May-Grünwald-Giemsa/Pappenheim stain. Bone marrow smear — 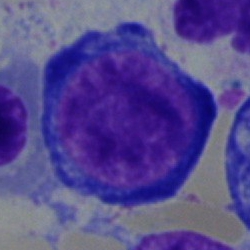
Q: What is the morphological classification of this cell?
A: Proerythroblast.